250×250 px. Bone marrow smear. MGG-stained — 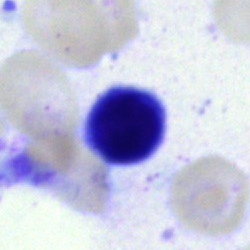
Q: What cell is this?
A: A lymphocyte.